Single-cell crop · bone marrow smear:
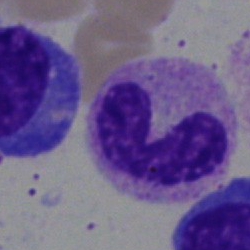Cell: neutrophil (segmented).